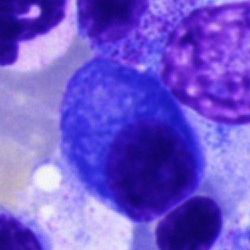 The cell type is plasmacyte.